Brightfield, 40× oil-immersion objective · image size 250×250 · bone marrow smear:
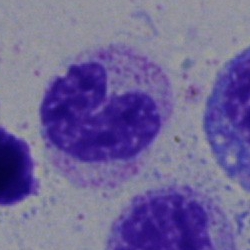Band-form neutrophil.